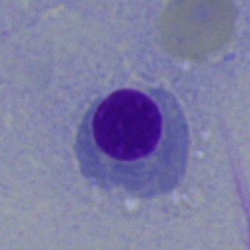Showing a nucleated red cell.